Bone marrow smear:
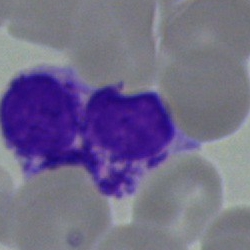
The morphological class is artefact.